Field centered on one cell · bone marrow smear · brightfield, 40× oil-immersion objective.
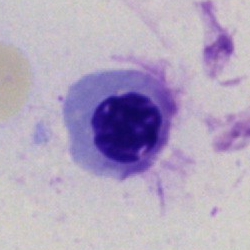
Morphology consistent with a nucleated red cell.